Pappenheim-stained. Single-cell crop. Bone marrow aspirate smear:
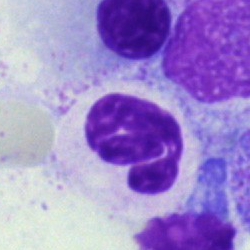
Q: What is the morphological classification of this cell?
A: A segmented neutrophil.